Bone marrow aspirate smear.
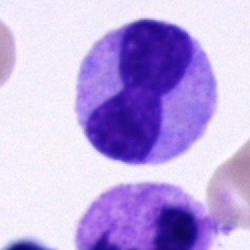

A metamyelocyte.